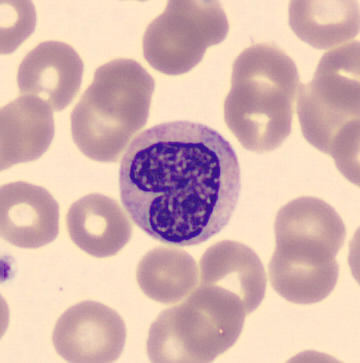This is a metamyelocyte.